250 by 250 pixels. Bone marrow smear. Cropped around one cell:
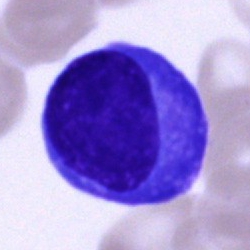

Showing a plasma cell.